Bone marrow smear: 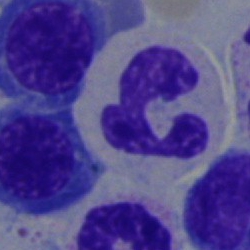 Q: What is the morphological classification of this cell?
A: A segmented neutrophil.